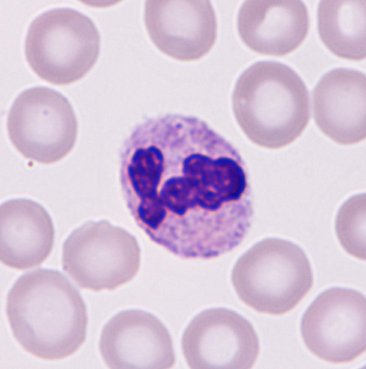 Cell: neutrophilic granulocyte.
Peripheral blood smear.